Bone marrow aspirate smear — 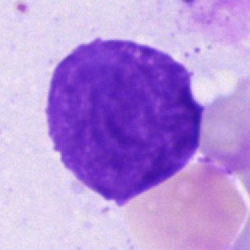 Specimen: bone marrow smear.
Cell: artefact.